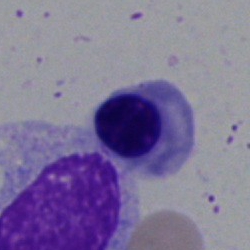

Morphological class = normoblast.